360×363 px · peripheral blood film: 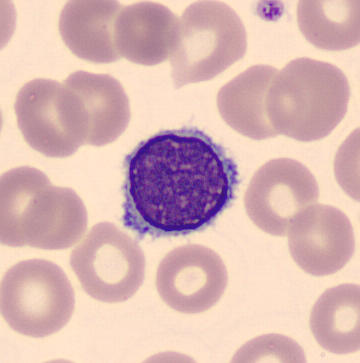 Q: Which cell type is shown here?
A: Lymphocyte.